Bone marrow aspirate smear:
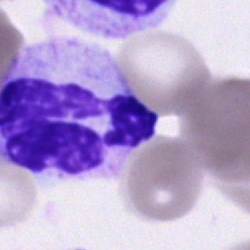 The morphological class is segmented neutrophil.